Bone marrow smear; May-Grünwald-Giemsa/Pappenheim stain.
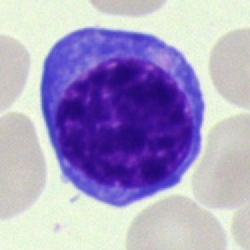

Q: Identify the cell.
A: A normoblast.